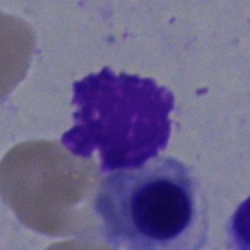Showing an artefact.